40× objective, oil immersion; bone marrow aspirate smear; MGG-stained.
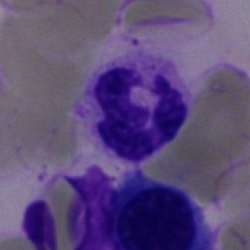

Morphology consistent with a segmented neutrophil.